MGG-stained. Bone marrow aspirate smear. Single-cell crop.
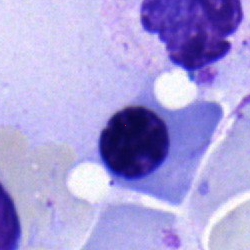
Classification: erythroblast.